Bone marrow smear
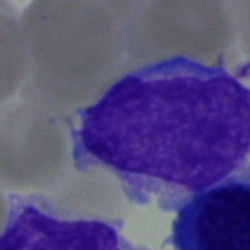

The cell shown is a blast.